Bone marrow smear:
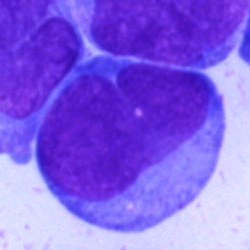
The cell shown is a blast.